Bone marrow smear: 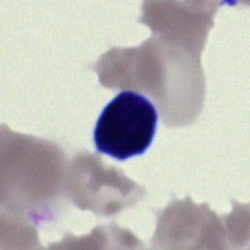Cell = artifact.